Bone marrow aspirate smear: 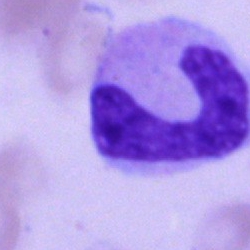

Cell type — band-form neutrophil.